Bone marrow aspirate smear.
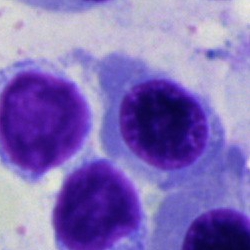Cell type — nucleated red blood cell.